Bone marrow aspirate smear. Cell of interest centered in the field
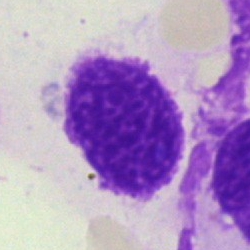Impression → artefact.